Bone marrow aspirate smear — 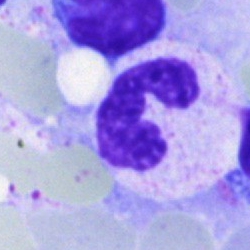 This is a neutrophil (segmented).